Bone marrow smear: 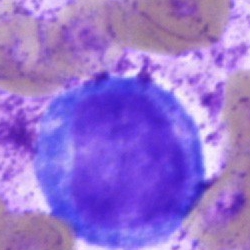Cell — blast.